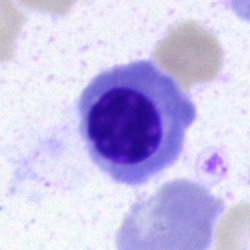 Bone marrow smear showing a nucleated red cell.